Bone marrow aspirate smear.
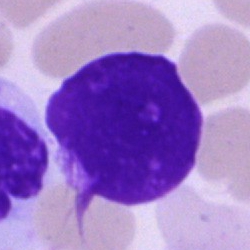Q: What is shown here?
A: This is an artifact.